Bone marrow smear: 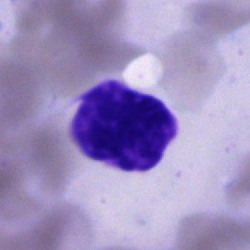

Artefact.